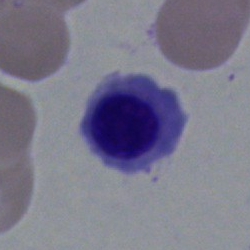
The cell type is nucleated red blood cell.